Bone marrow smear · field centered on one cell · 40× objective, oil immersion.
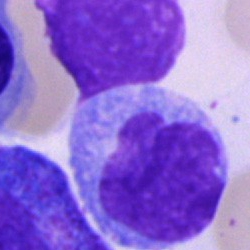
The cell shown is a monocyte.